Bone marrow smear · 40× oil immersion — 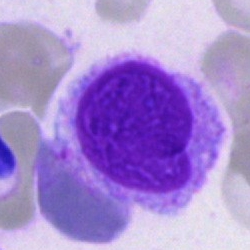 The cell shown is an artifact.